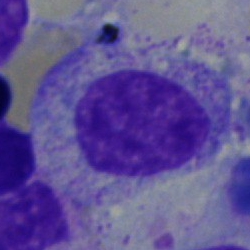

Cell at the center identified as a myelocyte.